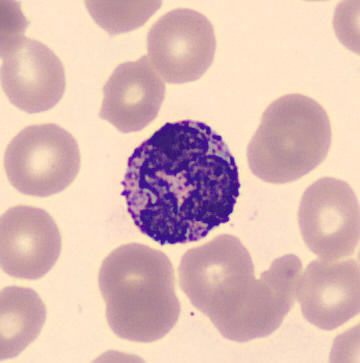
Image: 360 by 363 pixels. CellaVision DM96.
Specimen: peripheral blood film.
Classification: basophil.
Lineage: myeloid.